Bone marrow smear. 40× oil immersion. Pappenheim-stained: 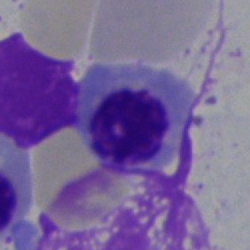
Specimen: bone marrow smear.
Classification: erythroblast.
Lineage: erythroid.